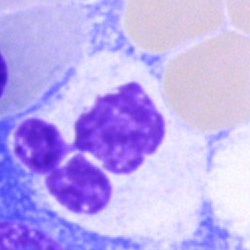 Morphology consistent with a segmented neutrophil.